Brightfield, 40× oil-immersion objective. Bone marrow aspirate smear.
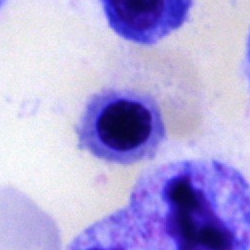 Specimen: bone marrow aspirate smear.
Classification: erythroblast.